Bone marrow smear · cell of interest centered in the field
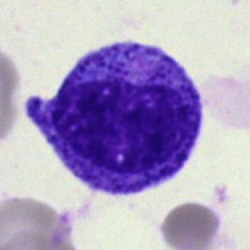
Cell type: progranulocyte.